Cropped around one cell; May-Grünwald-Giemsa stain; bone marrow smear: 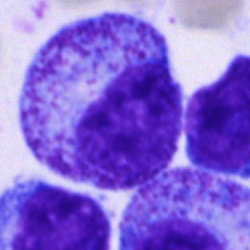 The cell shown is a promyelocyte.